Bone marrow aspirate smear; field centered on one cell — 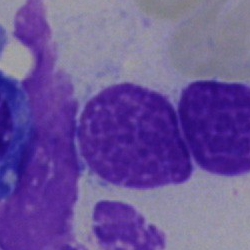 The morphological class is artifact.